Bone marrow smear · May-Grünwald-Giemsa/Pappenheim stain: 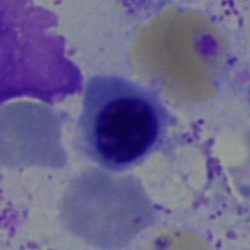

Cell at the center identified as an erythroblast.